250×250 · Pappenheim-stained · bone marrow aspirate smear — 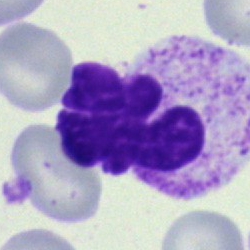
Showing an artefact.